Bone marrow smear; 250×250.
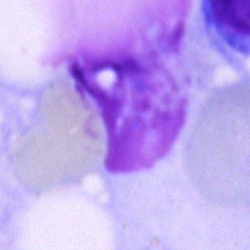The classification is artifact.